Bone marrow aspirate smear
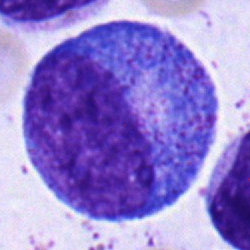

Classification = progranulocyte.